Bone marrow aspirate smear — 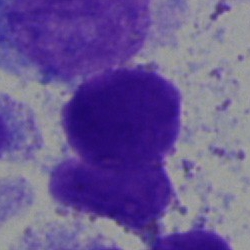 Q: What is shown here?
A: This is an artefact.